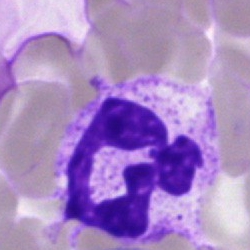
Classification = segmented neutrophil.